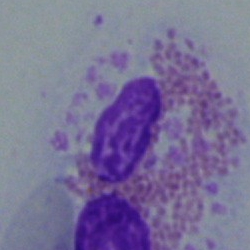 Cell at the center identified as an eosinophil.